Brightfield, 40× oil-immersion objective · bone marrow smear · 250×250 px:
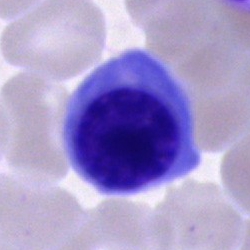

The cell is normoblast.